Bone marrow smear; 250×250 px — 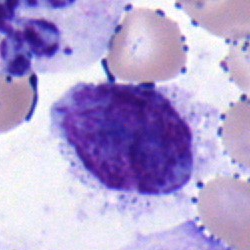Morphological class — lymphocyte.